Peripheral blood film; image size 400×400.
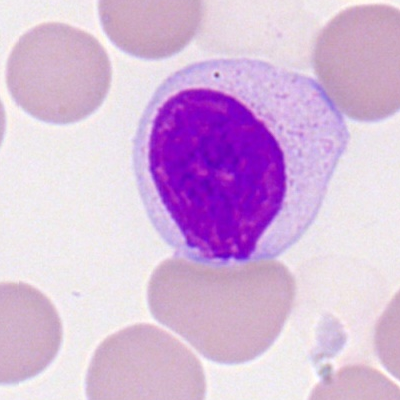
Specimen: peripheral blood smear.
Cell: lymphocyte.